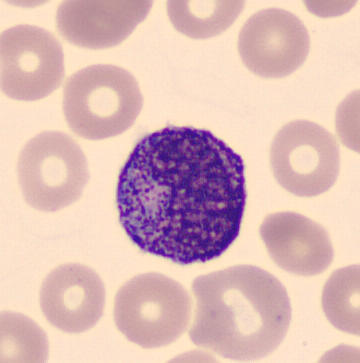This is a metamyelocyte.
Image: Peripheral blood smear. MGG stain. Automated cell imaging (CellaVision DM96).